Bone marrow aspirate smear
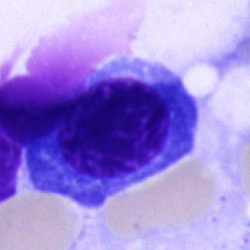 {"cell_type": "normoblast", "lineage": "erythroid"}